Peripheral blood film: 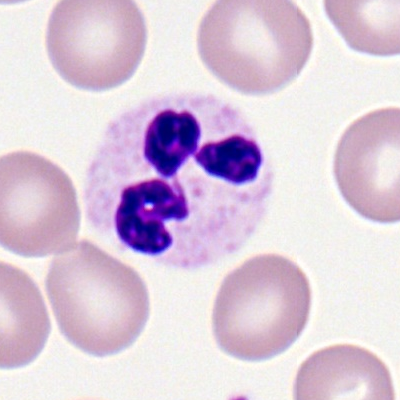

Morphology — segmented neutrophil.